Bone marrow aspirate smear.
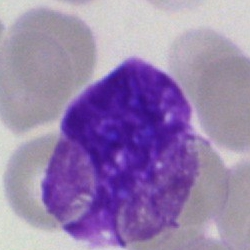
Q: What is shown here?
A: Artefact.